Single-cell crop · bone marrow smear · brightfield microscopy, 40× oil immersion.
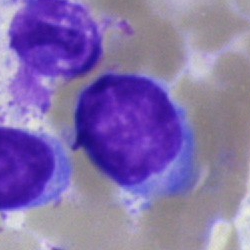

Impression → blast cell.